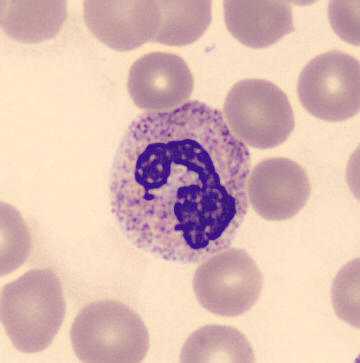
Q: What cell is this?
A: Neutrophil (segmented).

Image: CellaVision DM96 digital cell image; peripheral blood film.